250×250; bone marrow smear: 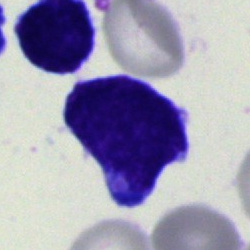Specimen: bone marrow smear.
Cell: blast.